Peripheral blood film: 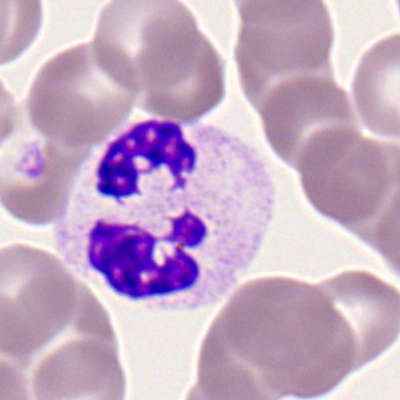
Q: Identify the cell.
A: It is a polymorphonuclear neutrophil.